Bone marrow smear. Single-cell crop — 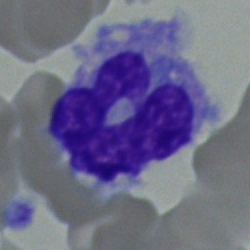 Specimen: bone marrow smear.
Cell: monocyte.
Lineage: myeloid.